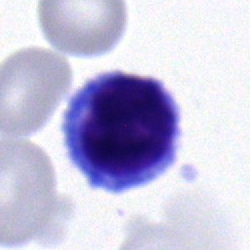Q: What is the morphological classification of this cell?
A: This is a lymphocyte.